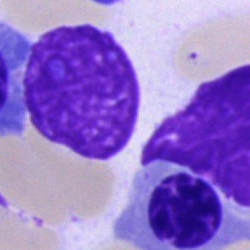

Artifact.